Brightfield, 40× oil-immersion objective. MGG-stained. Bone marrow smear.
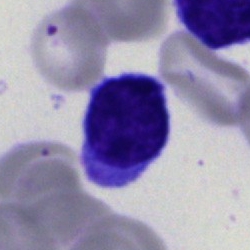

This is a blast.